100× oil immersion. Peripheral blood film
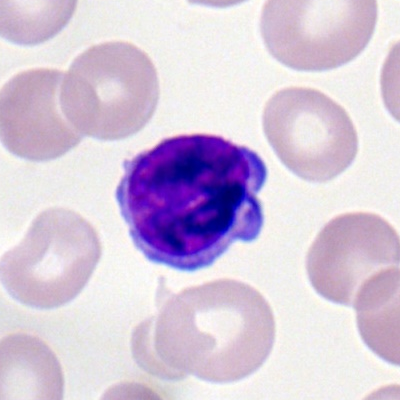

Morphological class: lymphocyte.